Bone marrow smear · 250×250: 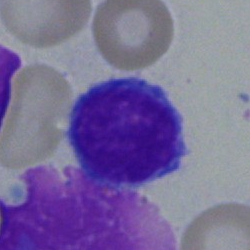

A lymphocyte.